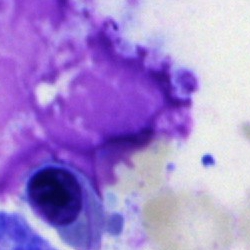
Morphology — artefact.